Bone marrow smear. 250×250 — 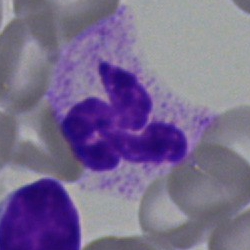Specimen: bone marrow aspirate smear.
Classification: segmented neutrophil.